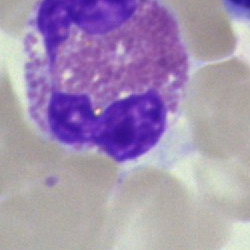 Q: What is shown here?
A: It is an eosinophil.